Bone marrow smear
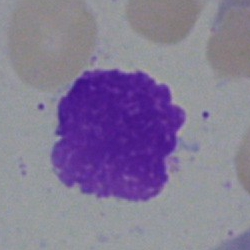
The morphological class is artefact.